Cropped around one cell · bone marrow smear · 250×250
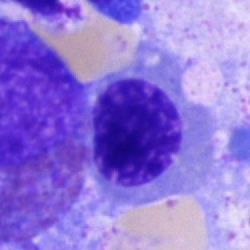
Q: Which cell type is shown here?
A: It is a nucleated red blood cell.